Bone marrow smear; field centered on one cell — 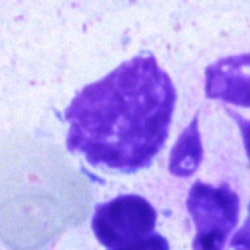
An artifact.